Bone marrow smear:
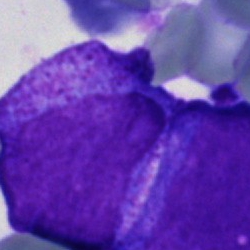Impression → blast cell.